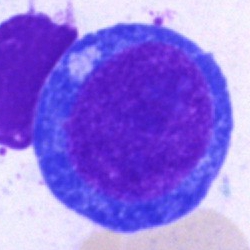
Q: Identify the cell.
A: Proerythroblast.